250×250 px · bone marrow smear
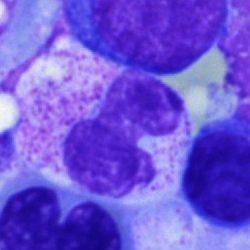
Morphological class: neutrophil (segmented).